Bone marrow aspirate smear. Image size 250×250. Cropped around one cell — 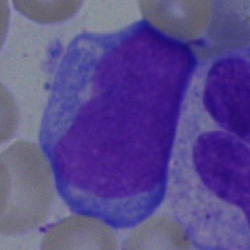Showing a blast.